Image size 250×250; bone marrow smear:
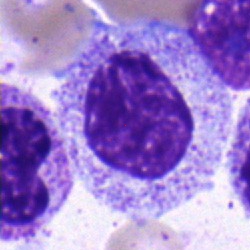 Cell — myelocyte.